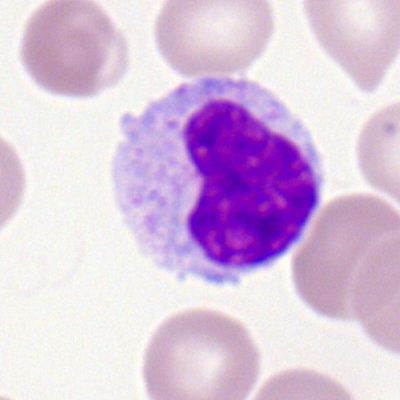Cell at the center identified as a lymphocyte.